Bone marrow smear:
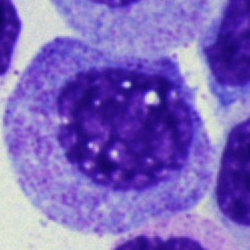 Morphology consistent with a myelocyte.